Bone marrow aspirate smear: 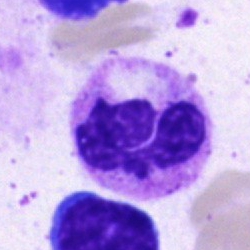 Classification: segmented neutrophil.